Bone marrow smear
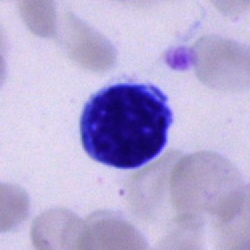Morphology → lymphocyte.